Bone marrow aspirate smear.
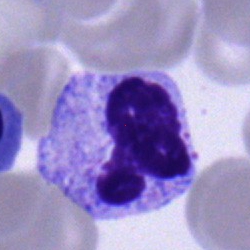
Morphology consistent with a polymorphonuclear neutrophil.